Pappenheim-stained. Bone marrow aspirate smear:
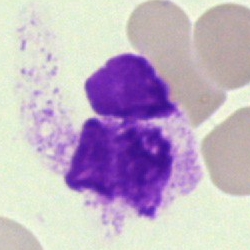 Q: Identify the cell.
A: It is an unidentifiable cell.